Bone marrow smear · May-Grünwald-Giemsa stain · 250×250 px — 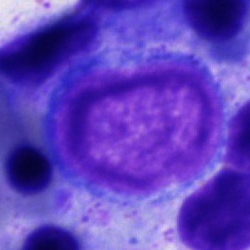
Pronormoblast.